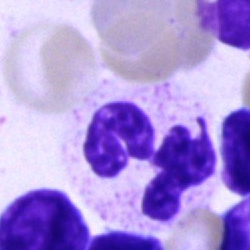

Q: What type of cell is this?
A: It is a neutrophil (segmented).